Cell of interest centered in the field · bone marrow smear · brightfield microscopy, 40× oil immersion
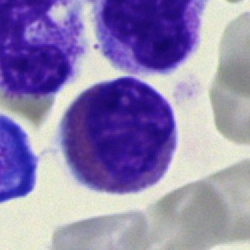
Morphology consistent with an eosinophil.